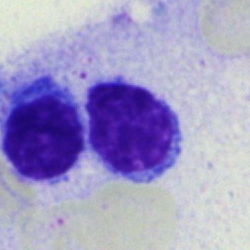
Specimen: bone marrow aspirate smear.
Cell type: lymphocyte.
Lineage: lymphoid.